Bone marrow aspirate smear
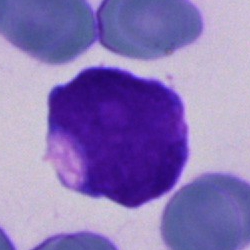
Specimen: bone marrow smear.
Morphological class: blast.